Bone marrow smear: 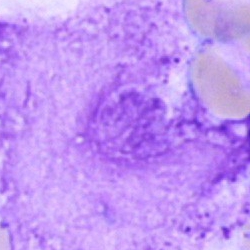
Morphology consistent with an artifact.